CellaVision DM96. Peripheral blood film — 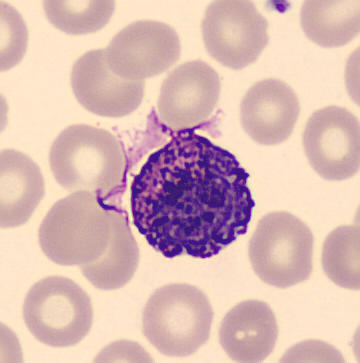

Classification — basophilic granulocyte.